Bone marrow smear · cropped around one cell
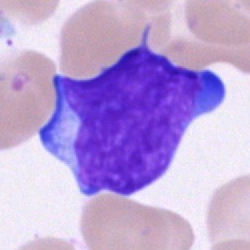

Specimen: bone marrow smear.
Cell: lymphocyte.